Bone marrow aspirate smear
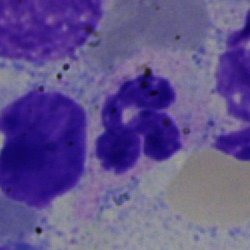 Showing a polymorphonuclear neutrophil.